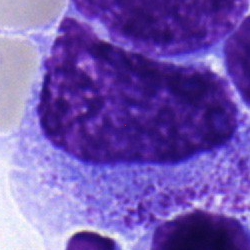Q: Identify the cell.
A: Progranulocyte.